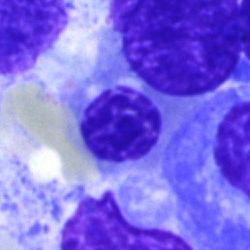
The cell shown is a normoblast.